Bone marrow smear.
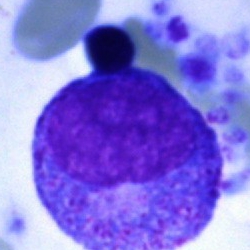 A promyelocyte.